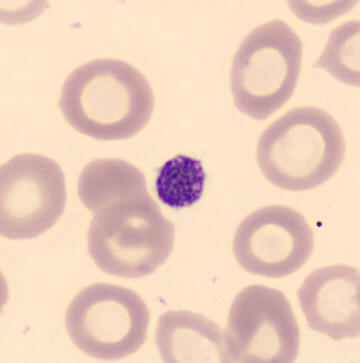 {"cell_type": "platelet"}